Bone marrow aspirate smear. Cell of interest centered in the field: 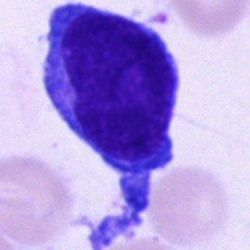 Showing a stab cell.